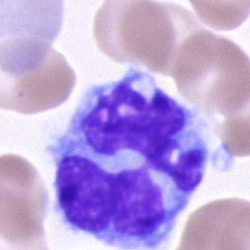
Cell: monocyte.